Bone marrow smear.
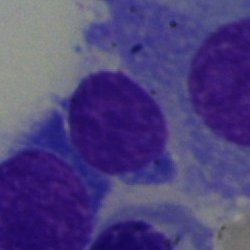Morphological class = lymphocyte.